Bone marrow aspirate smear
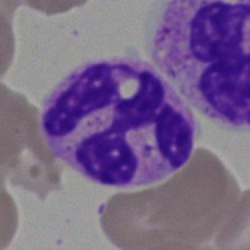 Cell — polymorphonuclear neutrophil.